Bone marrow smear: 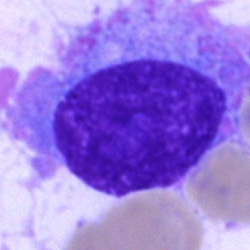 The morphological class is plasmacyte.